Bone marrow aspirate smear — 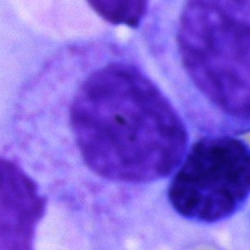
Showing a myelocyte.